Brightfield microscopy, 40× oil immersion. Bone marrow smear. Image size 250×250
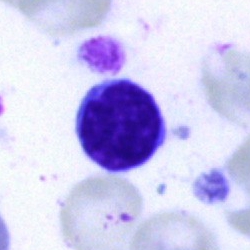

{"cell_type": "lymphocyte"}